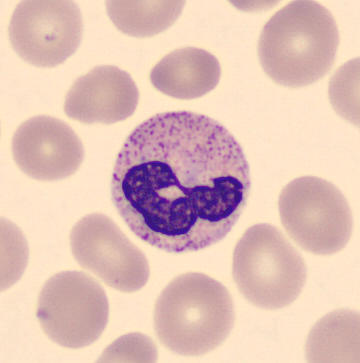

Specimen: peripheral blood film.
Cell: band neutrophil.
Lineage: myeloid.